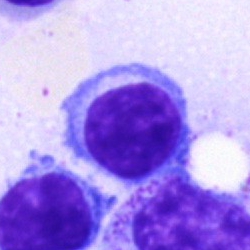 Bone marrow aspirate smear, cell at the center — lymphocyte.